Bone marrow aspirate smear. 40× oil immersion:
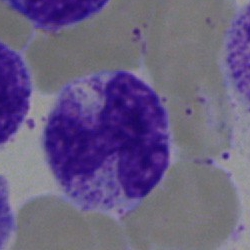 Cell at the center identified as a neutrophil (segmented).